Bone marrow smear · 250×250 px · cell of interest centered in the field.
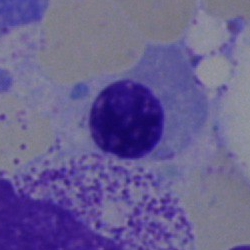 Morphology → nucleated red cell.